May-Grünwald-Giemsa stain. Bone marrow aspirate smear.
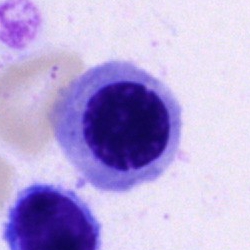This is a nucleated red cell.